Bone marrow aspirate smear: 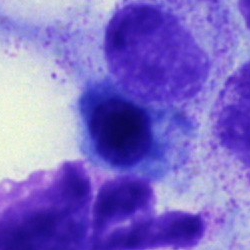

Cell = erythroblast.